MGG-stained · bone marrow smear — 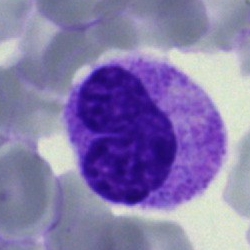

Specimen: bone marrow aspirate smear.
Morphological class: band neutrophil.
Lineage: myeloid.